Peripheral blood film · field centered on one cell · M8 digital microscope (Precipoint), 100× oil immersion — 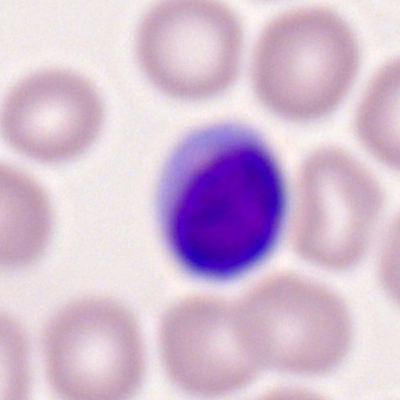

{"cell_type": "typical lymphocyte"}